Bone marrow aspirate smear. Cell of interest centered in the field: 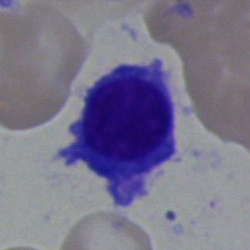Cell: plasma cell.